Image size 250×250; bone marrow aspirate smear:
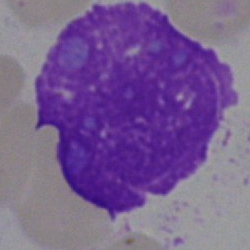 Q: What is shown here?
A: This is an artefact.